Peripheral blood smear · Romanowsky stain · image size 400×400 — 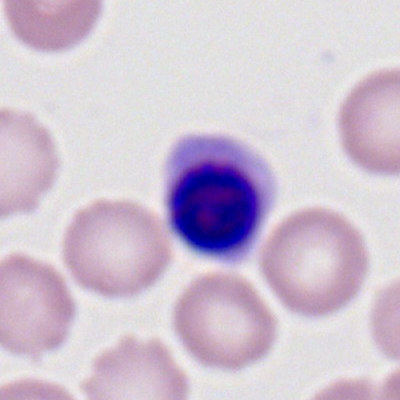 Normoblast.